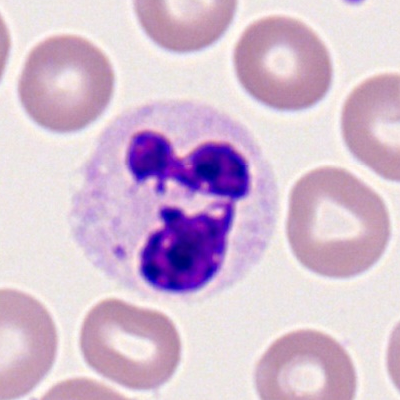

Peripheral blood film, cell at the center — segmented neutrophil.